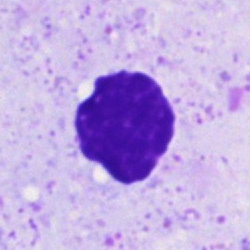
Morphology → artefact.